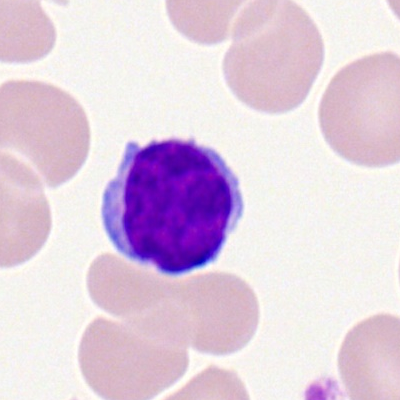

Cell — typical lymphocyte.